Bone marrow aspirate smear
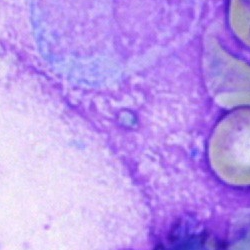 Cell: artefact.